Bone marrow aspirate smear
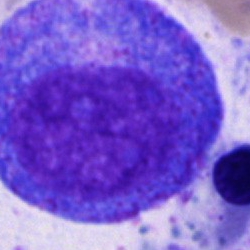

Promyelocyte.